Bone marrow aspirate smear — 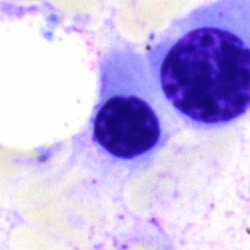 Q: Which cell type is shown here?
A: This is a nucleated red blood cell.